Bone marrow aspirate smear
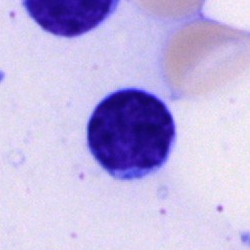
Impression → lymphocyte.